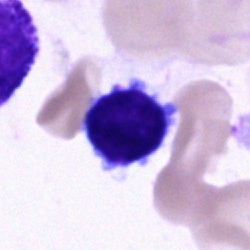 Single-cell crop from a bone marrow smear: lymphocyte.